Bone marrow smear; 40× objective, oil immersion
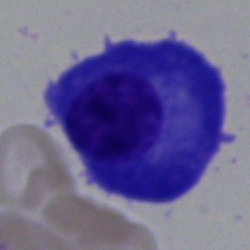Cell = plasmacyte.